Field centered on one cell. Bone marrow smear: 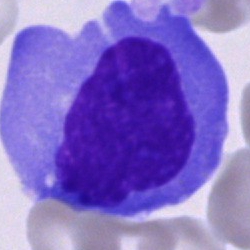 The cell is unidentifiable cell.